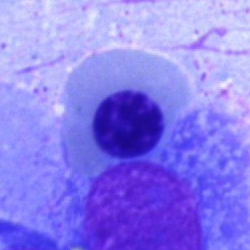 Single-cell crop from a bone marrow smear: erythroblast.